Bone marrow smear:
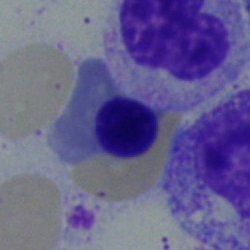 Cell at the center identified as a normoblast.